Bone marrow aspirate smear — 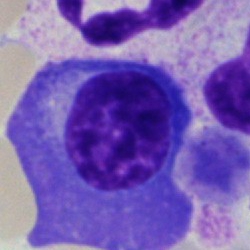 Showing a plasma cell.